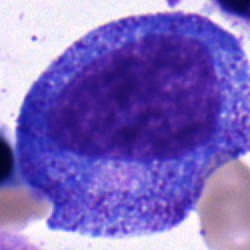 Classification = progranulocyte.